Bone marrow smear — 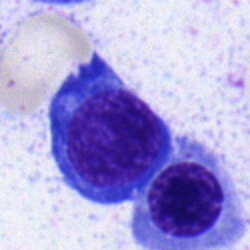 Morphological class = nucleated red cell.